May-Grünwald-Giemsa stain · bone marrow aspirate smear — 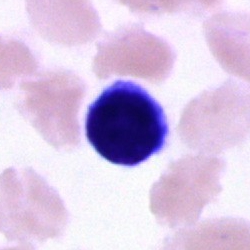 Specimen: bone marrow smear.
Cell: artifact.